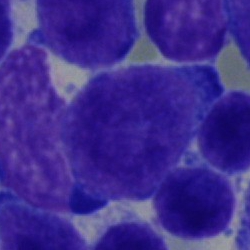
Impression — blast.